MGG-stained. Bone marrow smear.
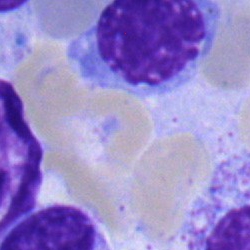 Showing an erythroblast.